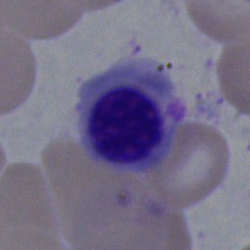Specimen: bone marrow smear.
Classification: normoblast.